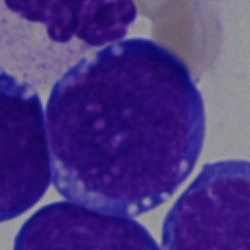
Bone marrow aspirate smear, cell at the center — blast cell.